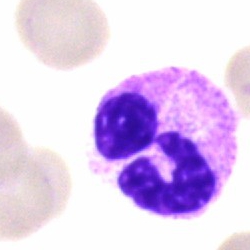 Q: What is shown here?
A: Segmented neutrophil.